Brightfield, 100× oil-immersion objective. Peripheral blood film. Romanowsky-stained: 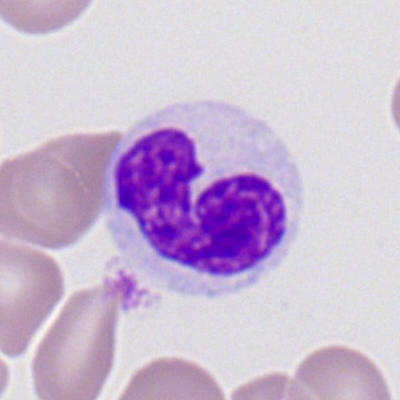The cell shown is a polymorphonuclear neutrophil.